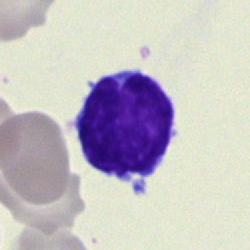

{"cell_type": "lymphocyte", "lineage": "lymphoid"}